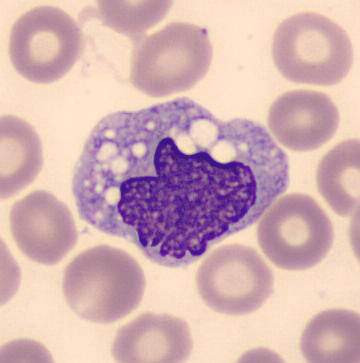

This is a monocyte.